May-Grünwald-Giemsa stain; bone marrow smear
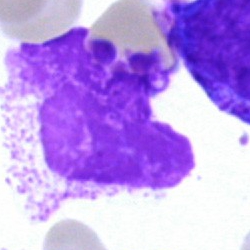
Showing an artifact.